Peripheral blood film — 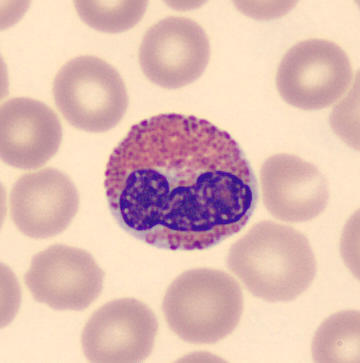
Cell at the center identified as an eosinophilic granulocyte.